Pappenheim-stained. 250×250. Bone marrow aspirate smear:
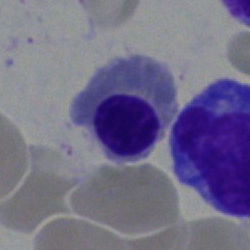
{"cell_type": "nucleated red blood cell"}